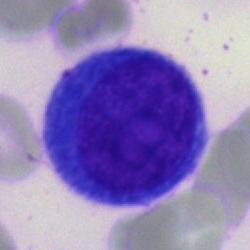
Q: What is shown here?
A: It is a blast.